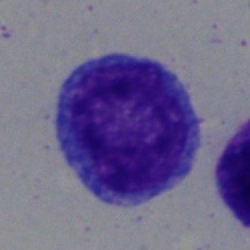

This is a blast.